MGG-stained · bone marrow smear — 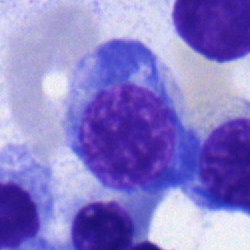 The cell is normoblast.